Bone marrow smear:
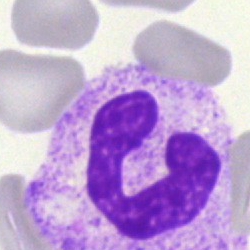Cell type — neutrophil (segmented).